250×250 px; bone marrow smear; 40× oil immersion:
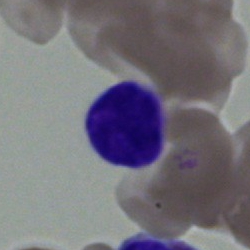

Morphological class: lymphocyte.